Bone marrow smear: 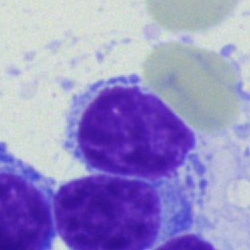Showing a lymphocyte.